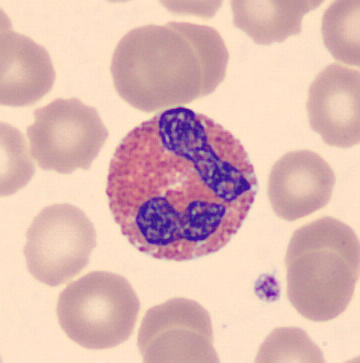
Eosinophilic granulocyte.